May-Grünwald-Giemsa/Pappenheim stain; bone marrow smear; image size 250×250: 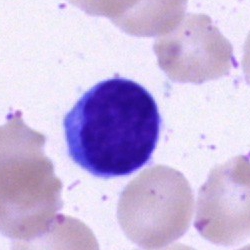 The cell shown is a plasmacyte.